Bone marrow aspirate smear:
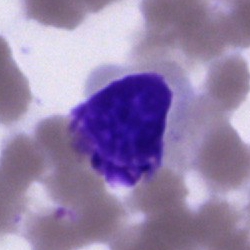
Cell type = artefact.